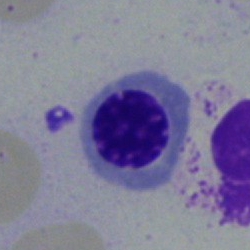An erythroblast on a bone marrow smear.